Bone marrow aspirate smear: 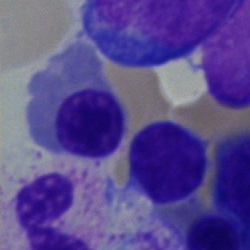 This is an erythroblast.